250 by 250 pixels · bone marrow aspirate smear:
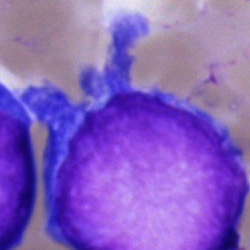
Q: Identify the cell.
A: It is a blast.